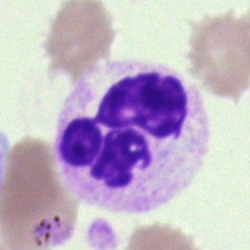

The morphological class is neutrophil (segmented).